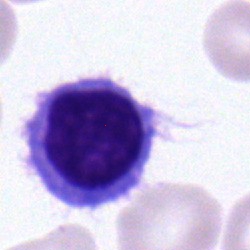 Cell — normoblast.